MGG-stained · bone marrow aspirate smear.
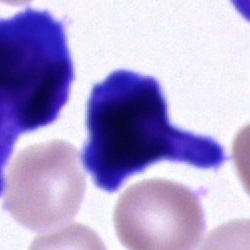
Morphology consistent with an unidentifiable cell.